250×250 px; cropped around one cell; bone marrow aspirate smear:
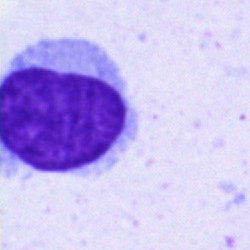 Showing a blast.